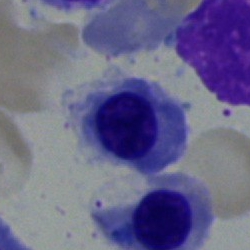{"cell_type": "normoblast", "lineage": "erythroid"}